Bone marrow aspirate smear
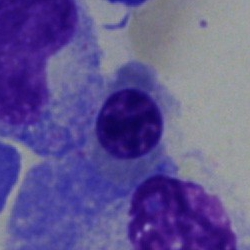
{"cell_type": "erythroblast"}